40× objective, oil immersion · bone marrow aspirate smear · image size 250×250.
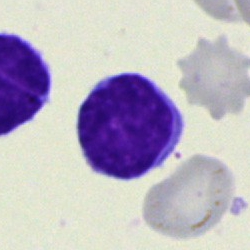

Cell type: lymphocyte.